Peripheral blood film.
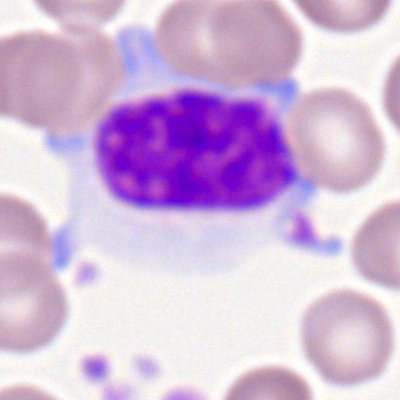 Q: Which cell type is shown here?
A: This is a typical lymphocyte.